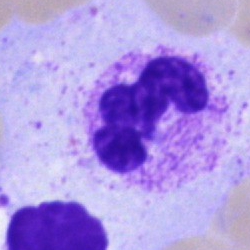
Showing a segmented neutrophil.